Romanowsky-type stain. Peripheral blood smear: 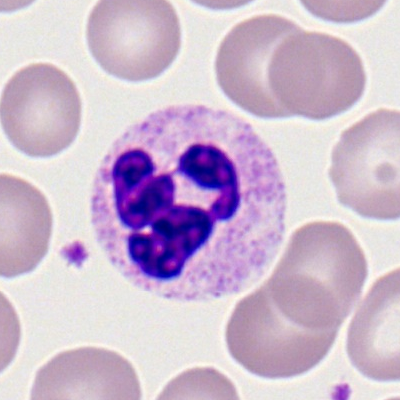A neutrophil (segmented).